250×250 px · bone marrow smear · single-cell crop
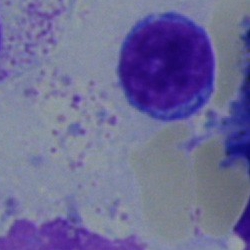

Cell type: lymphocyte.